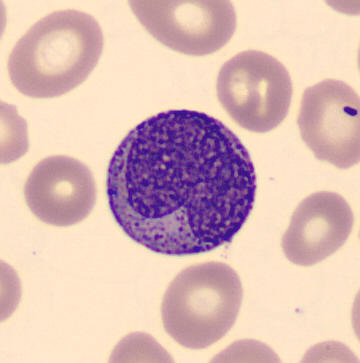

Impression → progranulocyte.
Preparation: Peripheral blood film. Automated cell imaging (CellaVision DM96).